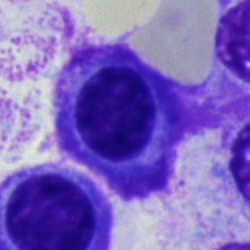
Bone marrow smear showing a plasmacyte.